Bone marrow aspirate smear. Single-cell crop.
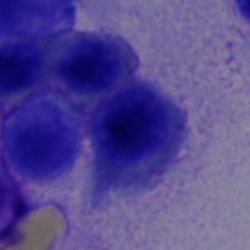Normoblast.